Bone marrow aspirate smear:
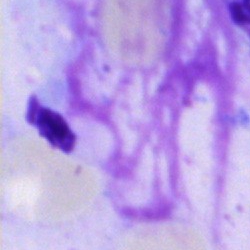
Morphology → artefact.